Bone marrow aspirate smear. Cropped around one cell. Brightfield microscopy, 40× oil immersion:
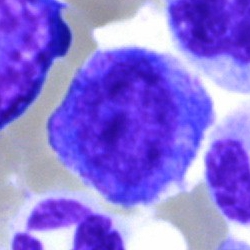

Classification = progranulocyte.